Bone marrow smear · May-Grünwald-Giemsa/Pappenheim stain
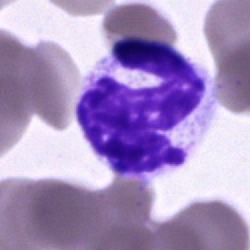

Polymorphonuclear neutrophil.